Bone marrow smear; single-cell crop:
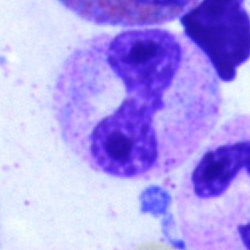
The morphological class is polymorphonuclear neutrophil.